Bone marrow aspirate smear. Cropped around one cell. Pappenheim-stained — 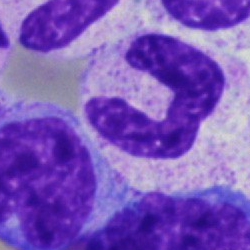
Morphology consistent with a band neutrophil.